Bone marrow smear.
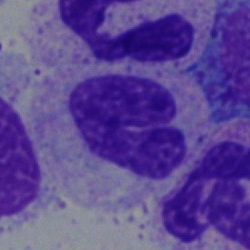 Specimen: bone marrow aspirate smear.
Morphological class: band neutrophil.